Bone marrow aspirate smear: 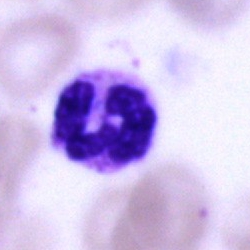

A polymorphonuclear neutrophil.